Bone marrow aspirate smear:
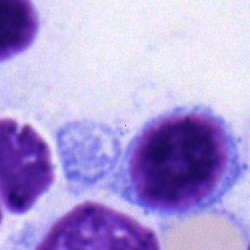
The cell shown is a lymphocyte.